Bone marrow smear: 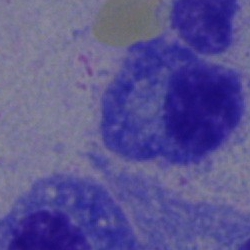 Q: What type of cell is this?
A: This is a plasma cell.